Peripheral blood smear:
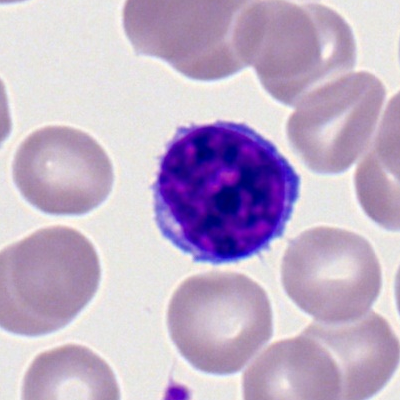Morphological class — typical lymphocyte.